250×250 px. Brightfield, 40× oil-immersion objective. Bone marrow smear — 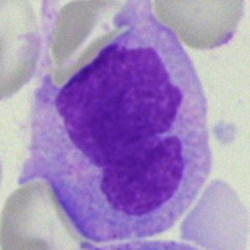

Cell at the center identified as a monocyte.